Bone marrow smear: 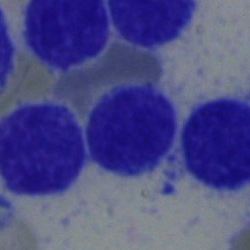

The cell shown is a lymphocyte.